Peripheral blood film: 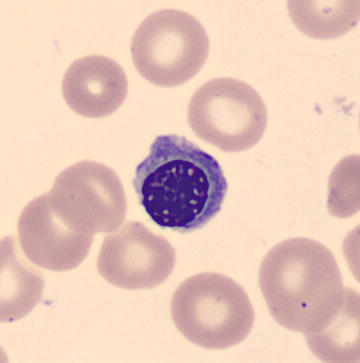Cell type = normoblast.